Bone marrow smear: 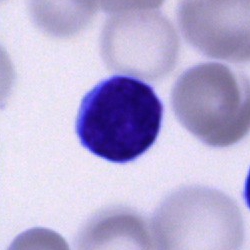Specimen: bone marrow aspirate smear.
Morphological class: lymphocyte.
Lineage: lymphoid.